Bone marrow smear: 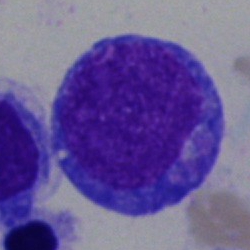
Q: Which cell type is shown here?
A: This is a blast.